Bone marrow aspirate smear; single-cell crop; May-Grünwald-Giemsa stain: 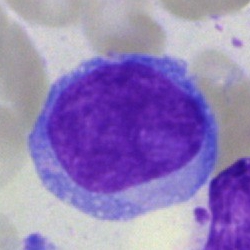Blast cell.